Bone marrow smear.
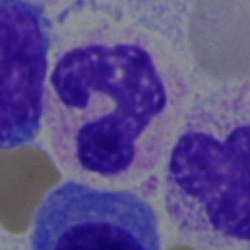

The cell type is segmented neutrophil.